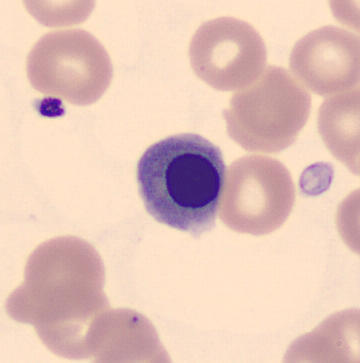 Preparation: Peripheral blood film; imaged on a CellaVision DM96 analyser; image size 360×363.
Cell type — erythroblast.